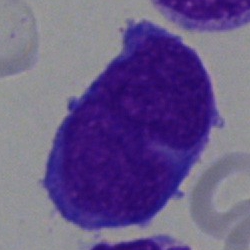 {"cell_type": "blast"}